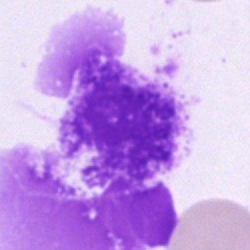
{"cell_type": "artifact"}